Romanowsky-type stain. Peripheral blood smear:
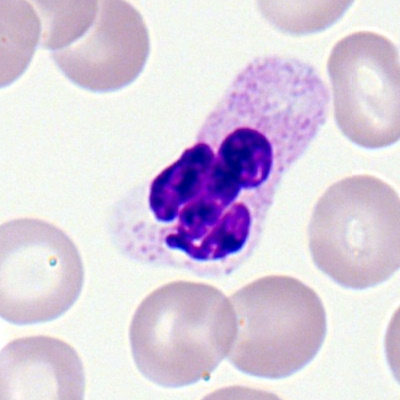 Q: Identify the cell.
A: Segmented neutrophil.